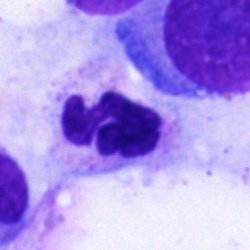

Bone marrow aspirate smear, cell at the center — neutrophil (segmented).